Image size 250×250. May-Grünwald-Giemsa/Pappenheim stain. Bone marrow smear: 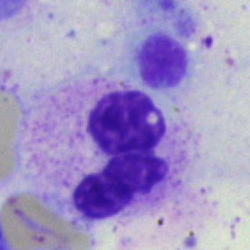

The morphological class is neutrophil (segmented).